Peripheral blood smear · single-cell crop — 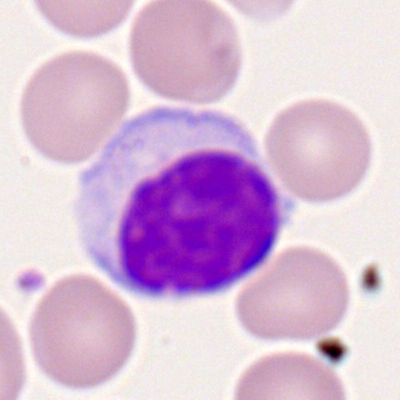{"cell_type": "typical lymphocyte"}